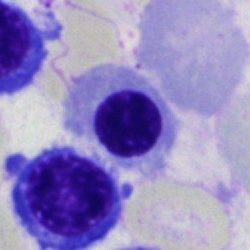 Morphological class = nucleated red cell.